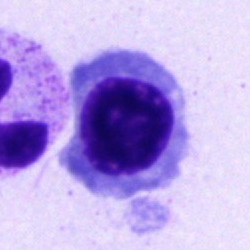

A nucleated red blood cell.